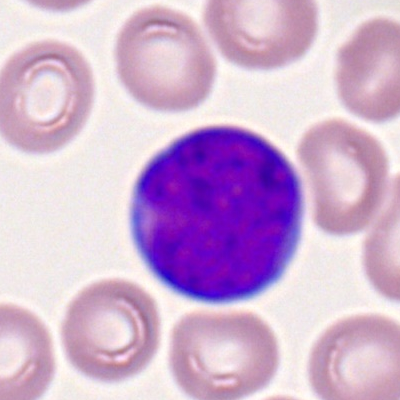

Q: What cell is this?
A: A myeloblast.